Bone marrow aspirate smear. 40× objective, oil immersion:
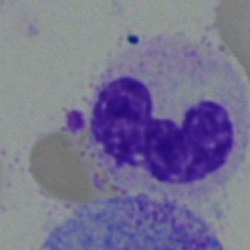
Q: Identify the cell.
A: Segmented neutrophil.